Bone marrow aspirate smear
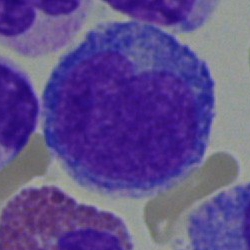
Cell type: blast.